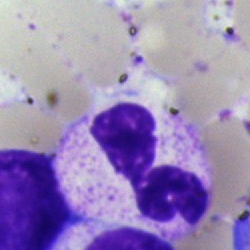 {"cell_type": "neutrophil (segmented)"}